Bone marrow aspirate smear. Image size 250×250. 40× objective, oil immersion.
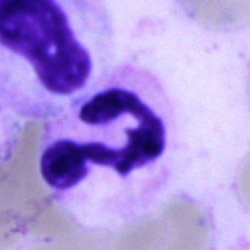 Cell: neutrophil (segmented).